May-Grünwald-Giemsa stain. Bone marrow smear. 250×250 px — 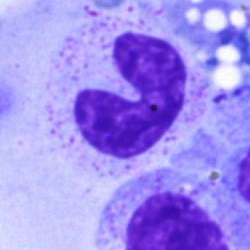

Showing a band-form neutrophil.